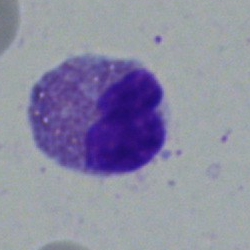

Cell — eosinophil.